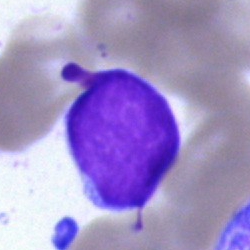 Specimen: bone marrow smear.
Morphological class: blast.